Brightfield, 40× oil-immersion objective. Bone marrow smear. Image size 250×250
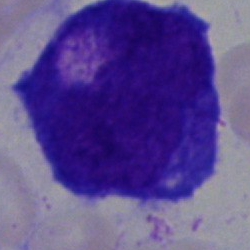Cell — blast.